Bone marrow smear:
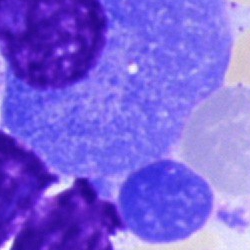Specimen: bone marrow aspirate smear.
Classification: plasmacyte.